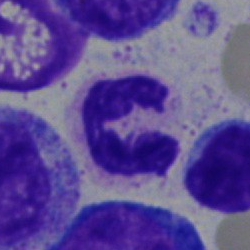Cell at the center identified as a polymorphonuclear neutrophil.